Peripheral blood smear: 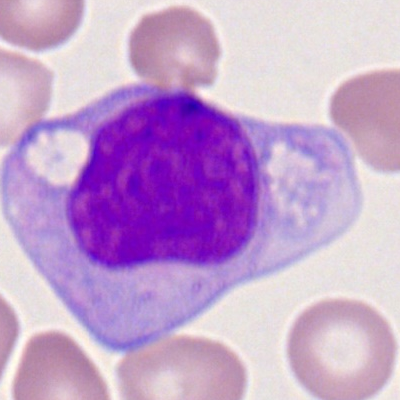

Q: What is shown here?
A: A monocyte.